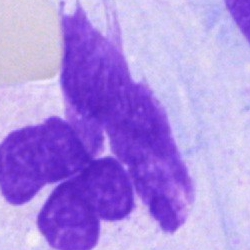

Morphology — artefact.